Bone marrow smear. Brightfield, 40× oil-immersion objective. 250×250:
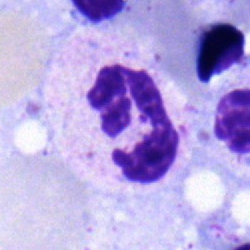
A neutrophil (segmented).